MGG-stained. Bone marrow smear: 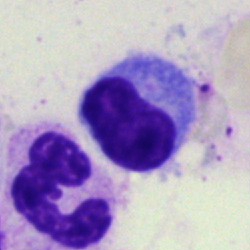
Cell at the center identified as a lymphocyte.